Bone marrow aspirate smear:
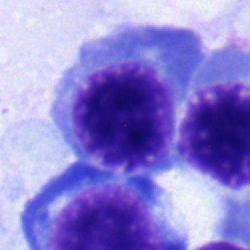Q: What is shown here?
A: This is a nucleated red blood cell.